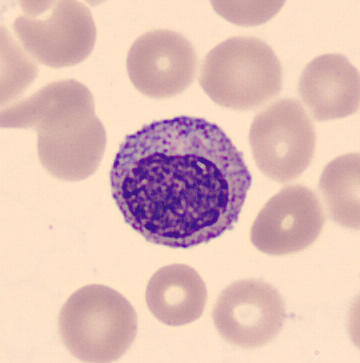

Q: What is shown here?
A: Myelocyte. Peripheral blood smear.